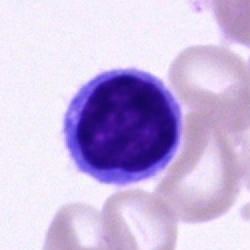Cell at the center identified as a lymphocyte.